Bone marrow smear.
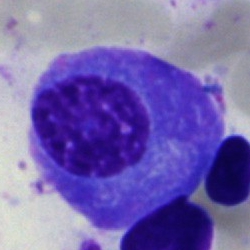A plasmacyte.